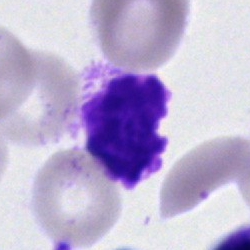Bone marrow aspirate smear, cell at the center — artifact.